Bone marrow aspirate smear:
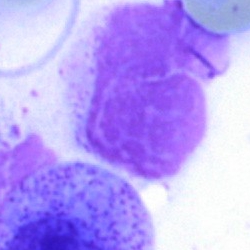 The cell shown is an artifact.